Bone marrow aspirate smear:
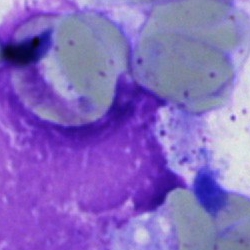Morphology consistent with an artifact.